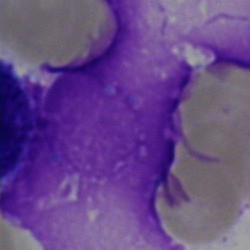

An artefact.